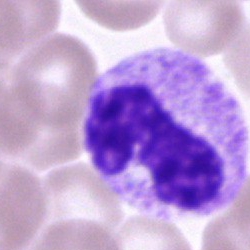

The cell shown is a band neutrophil.